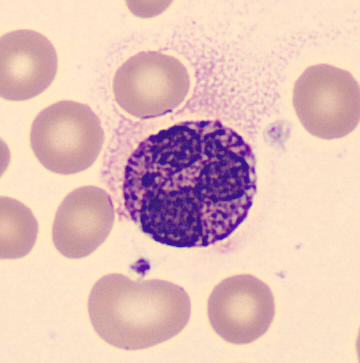 Classification — basophilic granulocyte.

Acquisition: Peripheral blood smear.